Brightfield microscopy, 40× oil immersion. Pappenheim-stained. Bone marrow aspirate smear:
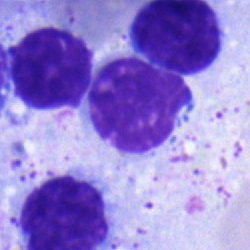
Showing a lymphocyte.